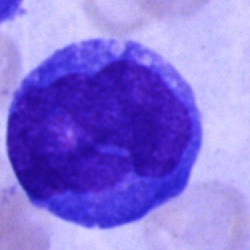Bone marrow smear showing a blast.